Bone marrow smear:
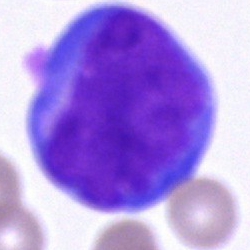The morphological class is unidentifiable cell.